Peripheral blood film.
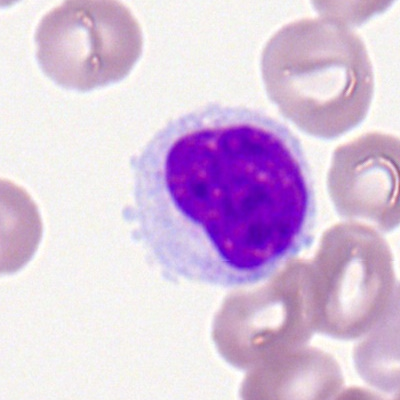

Cell = lymphocyte.